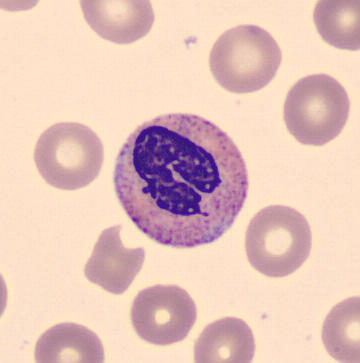This is a band neutrophil.

Acquisition: Peripheral blood film. Imaged on a CellaVision DM96 analyser.